250×250 px; bone marrow aspirate smear
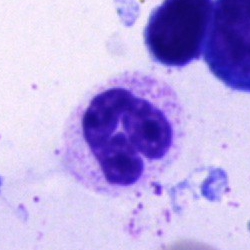
{"cell_type": "polymorphonuclear neutrophil", "lineage": "myeloid"}